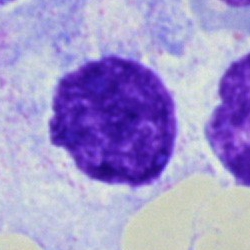Morphology consistent with an artifact.